Bone marrow smear: 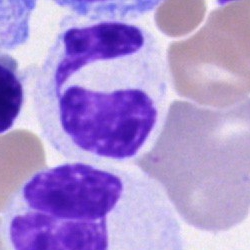Morphology → polymorphonuclear neutrophil.